Bone marrow aspirate smear.
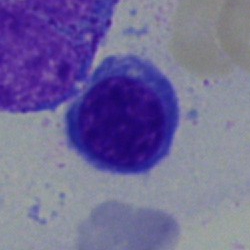
This is a normoblast.